Bone marrow aspirate smear
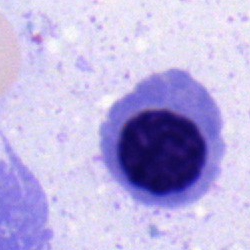Erythroblast.